40× objective, oil immersion. Bone marrow aspirate smear: 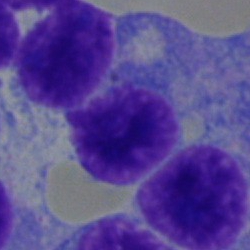Cell = plasmacyte.